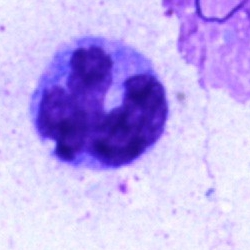Specimen: bone marrow aspirate smear.
Morphological class: monocyte.
Lineage: myeloid.